MGG-stained. Bone marrow aspirate smear. 250×250 px
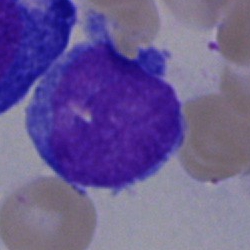 A blast.